Cell of interest centered in the field; brightfield, 40× oil-immersion objective; bone marrow smear: 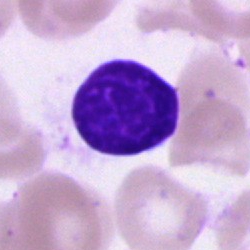 Cell at the center identified as an artefact.